Bone marrow smear
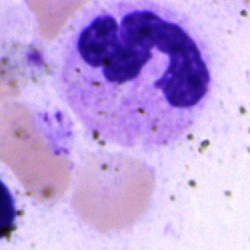
Cell — segmented neutrophil.